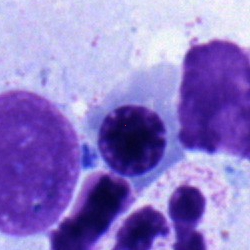
Bone marrow aspirate smear, cell at the center — nucleated red cell.